Bone marrow smear — 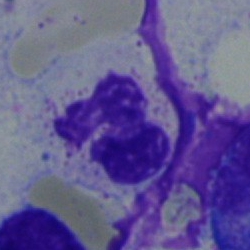

Classification: segmented neutrophil.